250 by 250 pixels; bone marrow aspirate smear
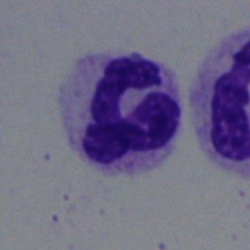 {"cell_type": "polymorphonuclear neutrophil"}